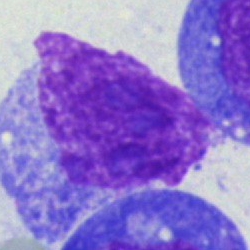Morphology consistent with an artefact.